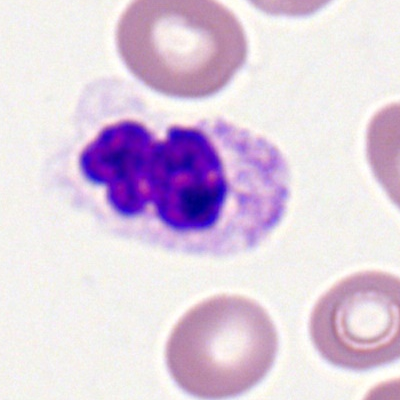

Specimen: peripheral blood smear.
Cell: segmented neutrophil.
Lineage: myeloid.